Pappenheim-stained. Bone marrow aspirate smear:
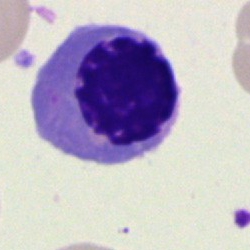Q: Which cell type is shown here?
A: It is a nucleated red blood cell.